Bone marrow aspirate smear:
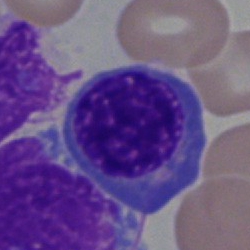Cell at the center identified as an erythroblast.